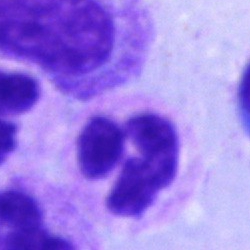

Bone marrow aspirate smear, cell at the center — polymorphonuclear neutrophil.